Bone marrow smear: 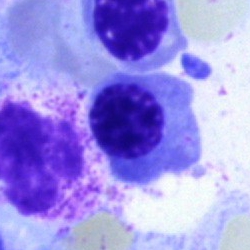

Cell type — neutrophil (segmented).